Bone marrow aspirate smear.
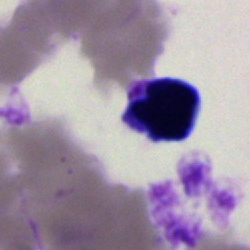 Cell at the center identified as an artefact.